Bone marrow smear.
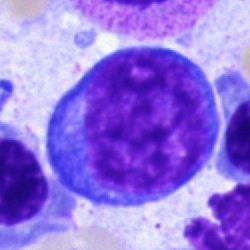

Morphology consistent with a blast.